400 by 400 pixels · peripheral blood film: 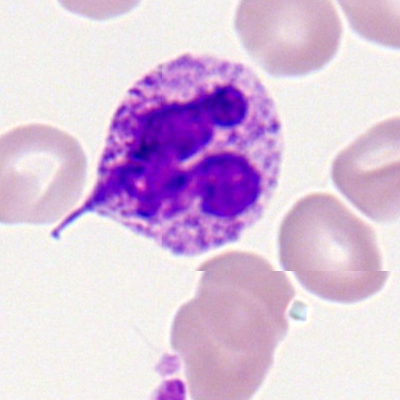
Showing a segmented neutrophil.